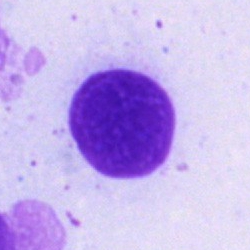

The cell shown is an artifact.